Single-cell crop. Bone marrow aspirate smear: 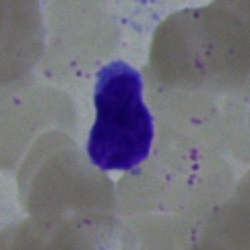

The classification is lymphocyte.